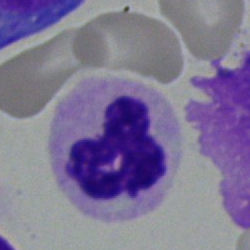Classification — segmented neutrophil.